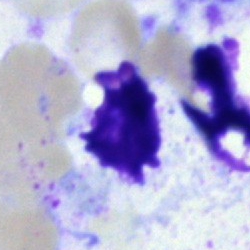Bone marrow smear showing an artefact.